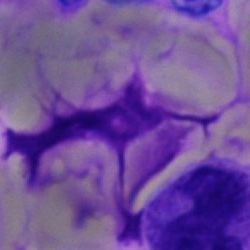

The cell shown is an artifact.